Bone marrow aspirate smear
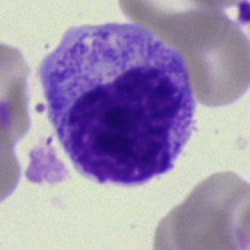Q: Identify the cell.
A: It is a myelocyte.